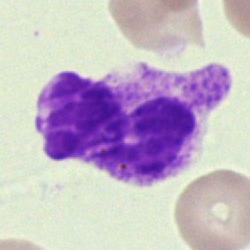Q: What is shown here?
A: An artefact.